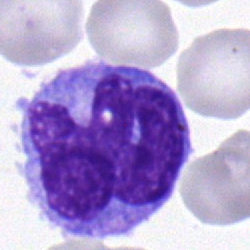
Q: What is the morphological classification of this cell?
A: It is a monocyte.